Pappenheim-stained; bone marrow aspirate smear: 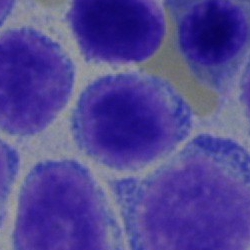
The cell is lymphocyte.